May-Grünwald-Giemsa/Pappenheim stain. Bone marrow aspirate smear: 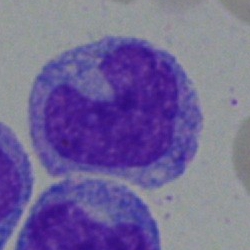 This is a monocyte.